May-Grünwald-Giemsa stain. Bone marrow aspirate smear:
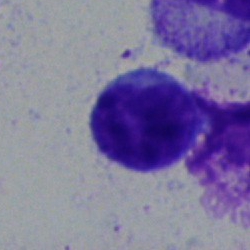Morphological class = lymphocyte.